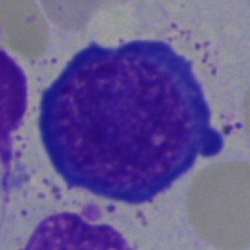Specimen: bone marrow aspirate smear.
Morphological class: nucleated red blood cell.
Lineage: erythroid.